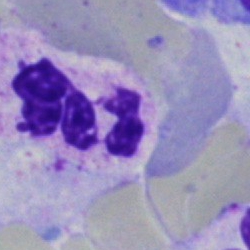Q: Which cell type is shown here?
A: Segmented neutrophil.